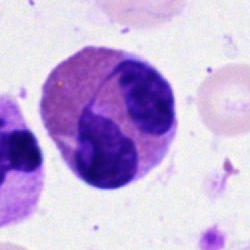 Specimen: bone marrow smear.
Classification: eosinophilic granulocyte.
Lineage: myeloid.